Peripheral blood smear.
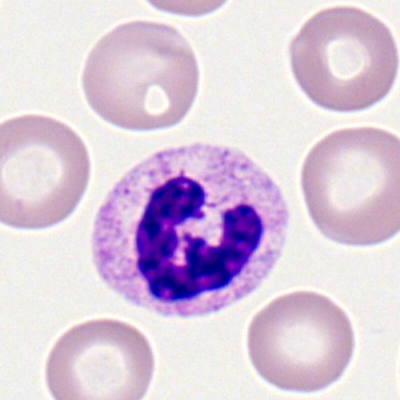 Specimen: peripheral blood film.
Cell: neutrophil (segmented).
Lineage: myeloid.